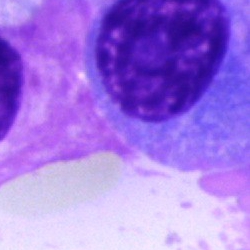Showing a plasma cell.